Bone marrow aspirate smear:
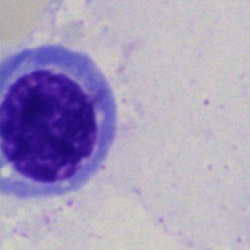

Morphology — nucleated red cell.